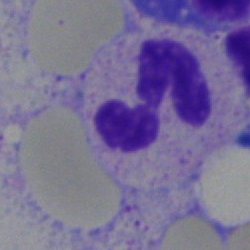

Specimen: bone marrow aspirate smear.
Cell type: polymorphonuclear neutrophil.